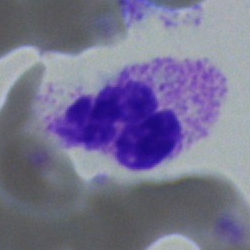 Specimen: bone marrow smear.
Morphological class: segmented neutrophil.
Lineage: myeloid.